Bone marrow smear · cell of interest centered in the field
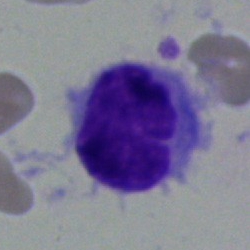The cell is lymphocyte.